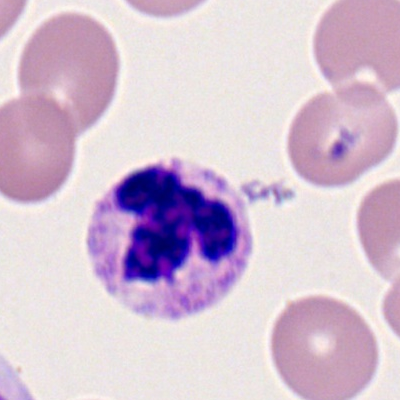 Showing a segmented neutrophil.